Bone marrow aspirate smear
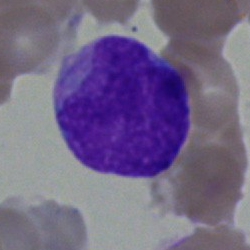Specimen: bone marrow aspirate smear.
Cell type: blast.